Bone marrow aspirate smear:
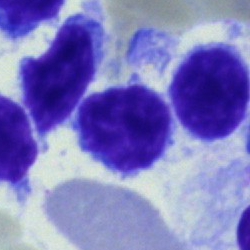
Showing a lymphocyte.